Bone marrow smear. Brightfield, 40× oil-immersion objective
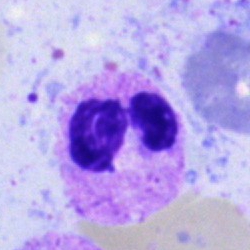 This is a segmented neutrophil.